250×250 px. May-Grünwald-Giemsa stain. Bone marrow aspirate smear.
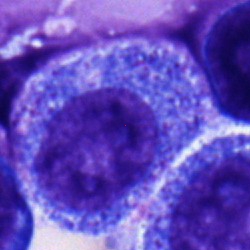Morphology — promyelocyte.